Bone marrow smear. Cell of interest centered in the field — 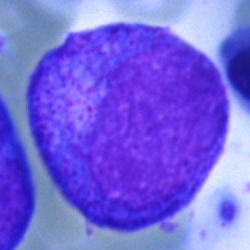 Morphological class — promyelocyte.